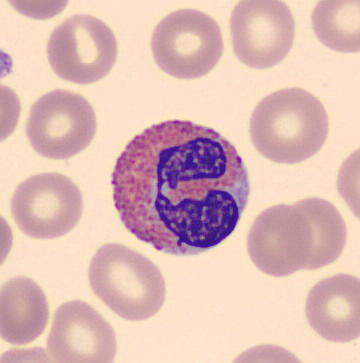 Morphology → eosinophil.